Bone marrow aspirate smear; field centered on one cell; May-Grünwald-Giemsa/Pappenheim stain
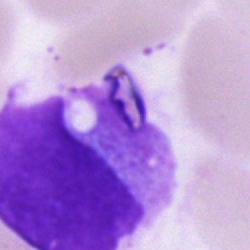Specimen: bone marrow smear.
Cell: artefact.